Bone marrow smear.
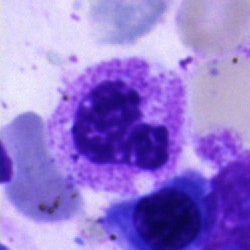

Specimen: bone marrow aspirate smear.
Classification: polymorphonuclear neutrophil.